May-Grünwald-Giemsa stain; brightfield, 40× oil-immersion objective; bone marrow aspirate smear
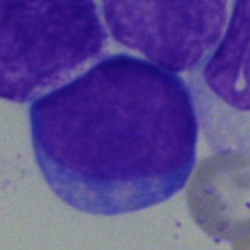
Blast.